Bone marrow smear · May-Grünwald-Giemsa stain · brightfield microscopy, 40× oil immersion — 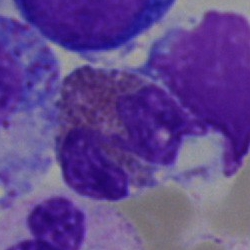

Impression → eosinophilic granulocyte.